Bone marrow smear · 40× oil immersion:
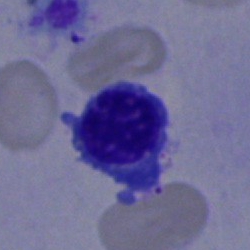

Nucleated red blood cell.